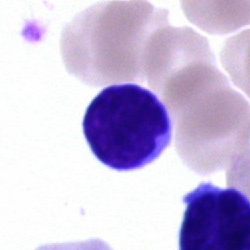
Cell — lymphocyte.